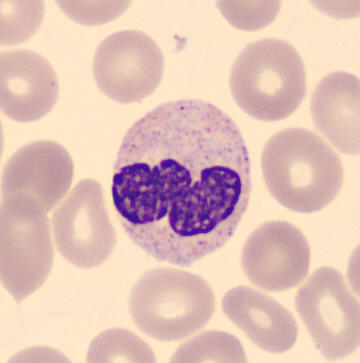{"cell_type": "stab cell", "lineage": "myeloid"}